Bone marrow smear — 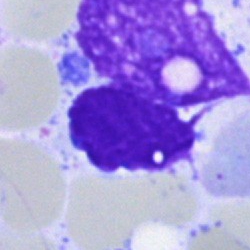
Q: What is shown here?
A: This is an artefact.